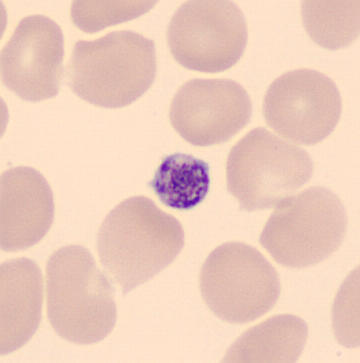
Image: Peripheral blood film.
Showing a thrombocyte.